MGG-stained · bone marrow aspirate smear — 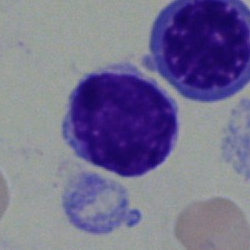
Q: What is the morphological classification of this cell?
A: A lymphocyte.